Bone marrow aspirate smear
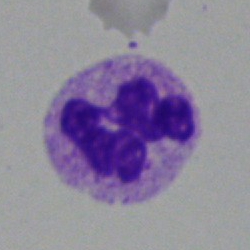
Cell at the center identified as a polymorphonuclear neutrophil.